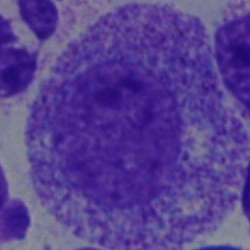Cell at the center identified as a promyelocyte.